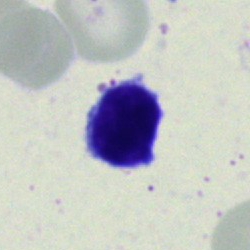
The cell type is lymphocyte.